Bone marrow smear — 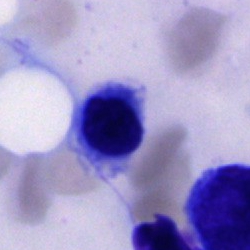

The cell is unidentifiable cell.